Single-cell crop · bone marrow smear · 250×250 px: 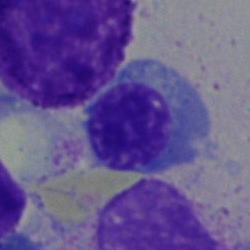Morphology → nucleated red cell.